Bone marrow aspirate smear
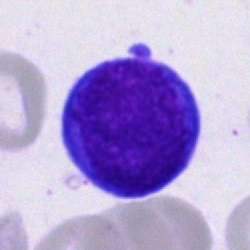

Impression → blast.